Peripheral blood smear · CellaVision DM96.
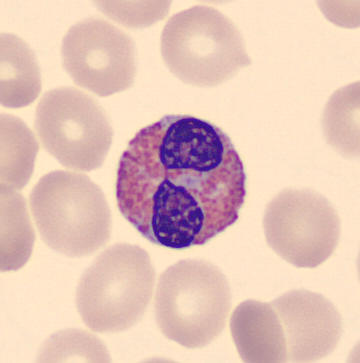 Impression — eosinophilic granulocyte.